Bone marrow smear: 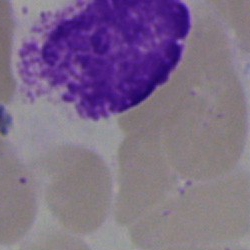Cell type: artifact.